Bone marrow smear
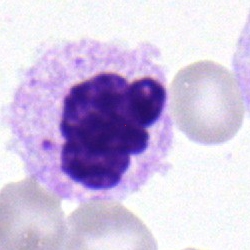
Q: What is shown here?
A: A neutrophil (segmented).